Bone marrow smear — 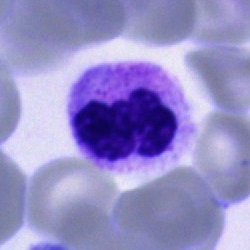 Morphology consistent with a neutrophil (segmented).